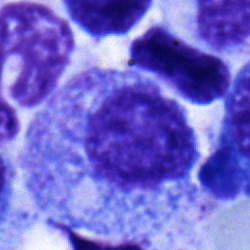

Classification = promyelocyte.